Bone marrow aspirate smear: 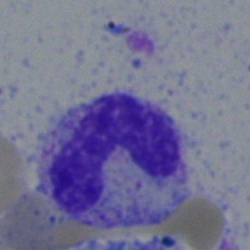
Q: What is the morphological classification of this cell?
A: Neutrophil (band).